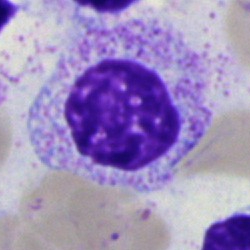
Classification: myelocyte.